MGG-stained; bone marrow aspirate smear.
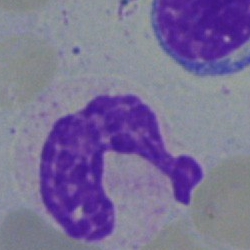 Morphology consistent with a band neutrophil.